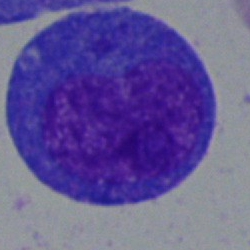 Cell type = blast cell.